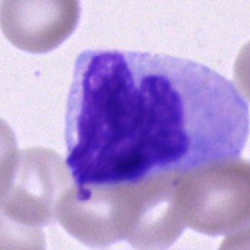Q: What is shown here?
A: An unidentifiable cell.